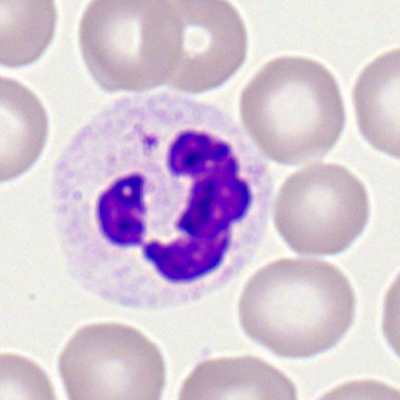The cell is neutrophil (segmented).